400×400 px. Peripheral blood smear: 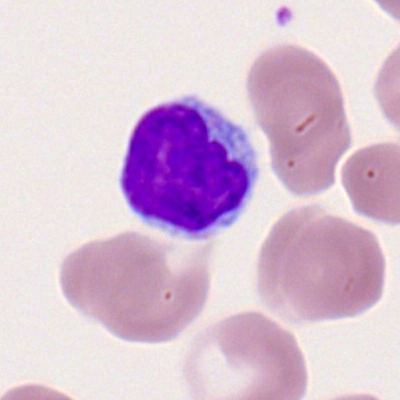
Cell at the center identified as a lymphocyte.